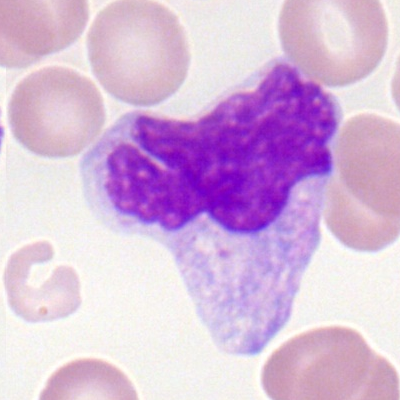 Morphology — monocyte.